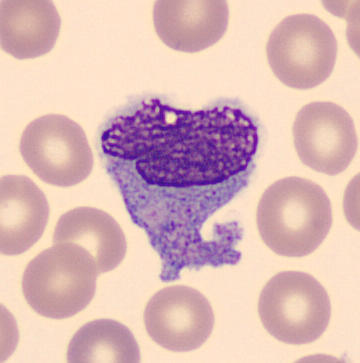 360 by 363 pixels. Peripheral blood film.

Morphology consistent with a monocyte.